250 by 250 pixels · bone marrow smear.
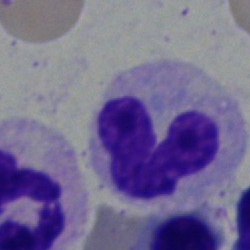
This is a band neutrophil.